Bone marrow smear. Cropped around one cell: 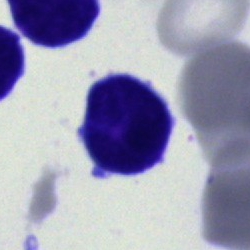 Cell type = blast cell.